40× oil immersion; bone marrow smear; cropped around one cell — 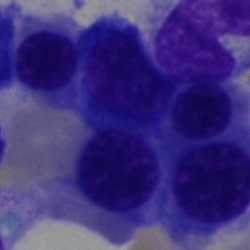

Showing a nucleated red blood cell.